Bone marrow smear. 250×250
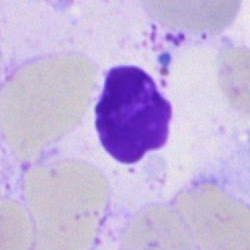 Morphological class — artifact.